Bone marrow smear — 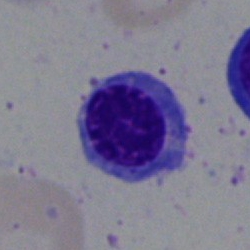Classification = normoblast.